Bone marrow smear: 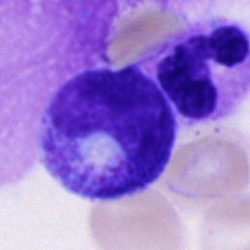
A promyelocyte.